250 by 250 pixels. Cropped around one cell. Bone marrow aspirate smear — 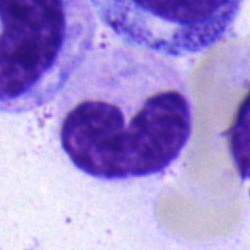
Morphology consistent with a stab cell.